Bone marrow smear:
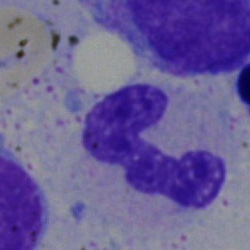Cell — polymorphonuclear neutrophil.